Bone marrow smear
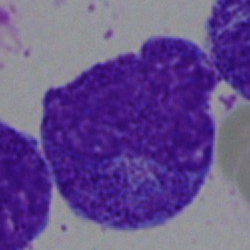 Specimen: bone marrow aspirate smear.
Classification: promyelocyte.